Bone marrow aspirate smear.
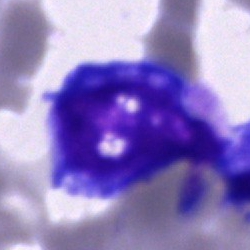 Q: What cell is this?
A: A blast.